Bone marrow aspirate smear — 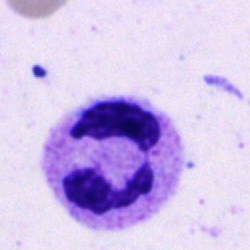Specimen: bone marrow smear.
Classification: segmented neutrophil.